Cropped around one cell; bone marrow smear; 250×250: 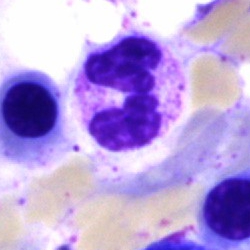 The morphological class is segmented neutrophil.